Pappenheim-stained; bone marrow smear:
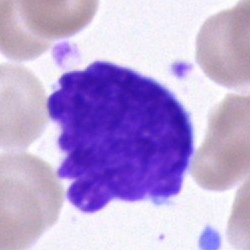

Q: Identify the cell.
A: An unidentifiable cell.